250×250 px. Bone marrow aspirate smear. MGG-stained:
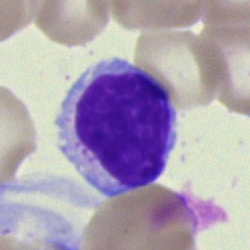The cell shown is a lymphocyte.